Bone marrow smear; May-Grünwald-Giemsa/Pappenheim stain; cropped around one cell
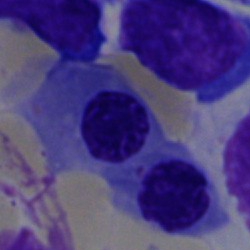Showing a nucleated red cell.